Bone marrow smear. Single-cell crop — 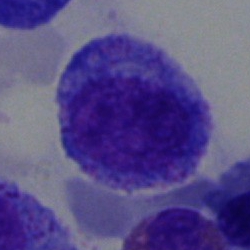Cell type: progranulocyte.